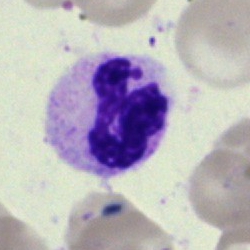
The cell is polymorphonuclear neutrophil.